Peripheral blood film: 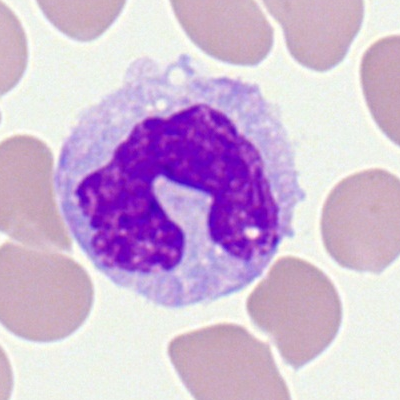
Specimen: peripheral blood smear.
Cell type: monocyte.